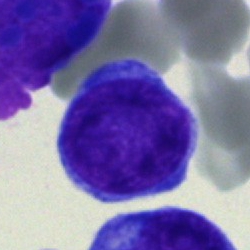
Morphology → blast cell.